Bone marrow smear.
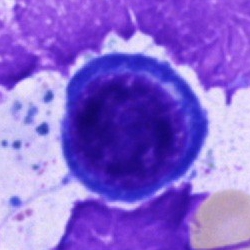Q: What is the morphological classification of this cell?
A: This is an erythroblast.